Bone marrow smear
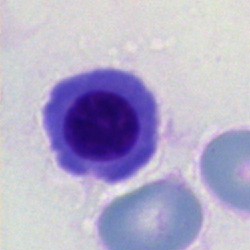

Cell type — normoblast.